Bone marrow aspirate smear; 250 by 250 pixels — 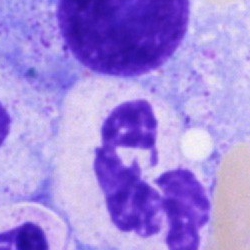 Q: Which cell type is shown here?
A: Polymorphonuclear neutrophil.